Bone marrow smear. Image size 250×250 — 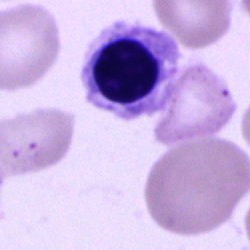 Showing a nucleated red blood cell.